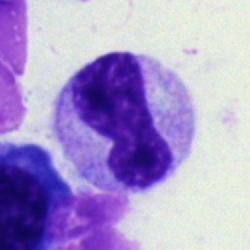
Cell type: band-form neutrophil.